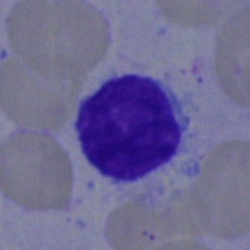
Impression — lymphocyte.